Bone marrow aspirate smear
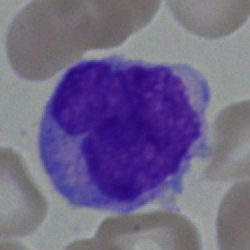

Monocyte.